Bone marrow smear: 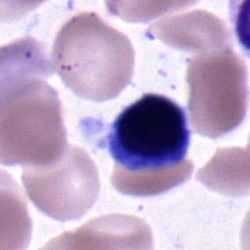 Q: Identify the cell.
A: A lymphocyte.